Bone marrow smear. May-Grünwald-Giemsa stain. 40× objective, oil immersion:
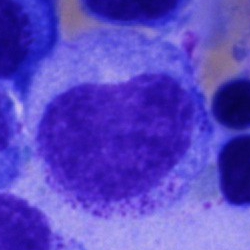
Cell at the center identified as a progranulocyte.